Bone marrow aspirate smear: 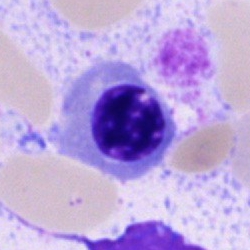 Cell type: nucleated red blood cell.